Pappenheim-stained; 250×250 px; bone marrow smear: 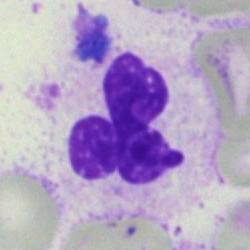Impression → polymorphonuclear neutrophil.